Brightfield microscopy, 40× oil immersion · bone marrow smear
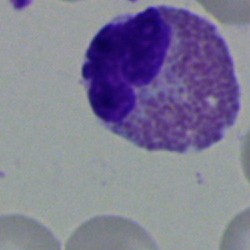 This is an eosinophilic granulocyte.